Bone marrow aspirate smear: 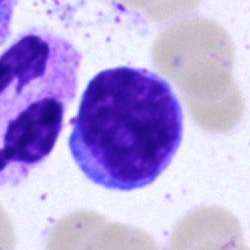

{"cell_type": "lymphocyte", "lineage": "lymphoid"}